Bone marrow smear. May-Grünwald-Giemsa stain. Single-cell crop
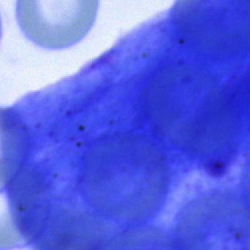

Morphological class: artefact.